Peripheral blood film. 100× objective, oil immersion.
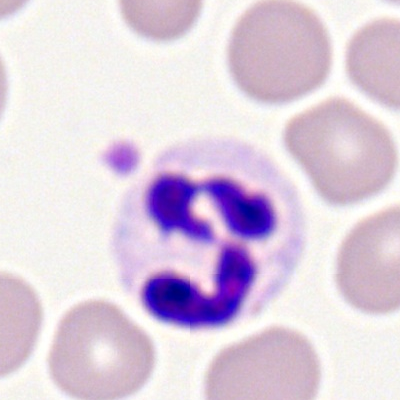 The cell shown is a polymorphonuclear neutrophil.